Bone marrow smear — 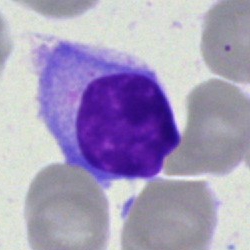Cell at the center identified as a lymphocyte.